Bone marrow smear; field centered on one cell; image size 250×250 — 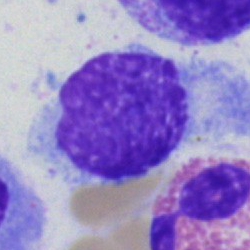Classification = artifact.